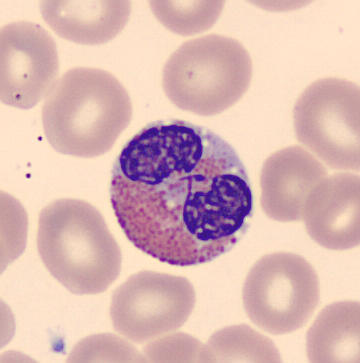Eosinophil.
Cropped around one cell · peripheral blood smear.